Field centered on one cell. Bone marrow smear. 40× oil immersion — 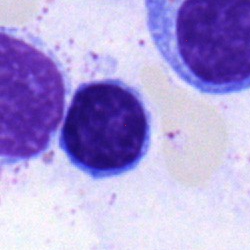

Cell at the center identified as a lymphocyte.